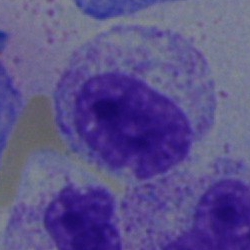 This is a myelocyte.